Bone marrow aspirate smear; May-Grünwald-Giemsa stain.
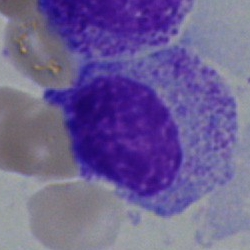Specimen: bone marrow aspirate smear.
Cell: myelocyte.